Bone marrow smear:
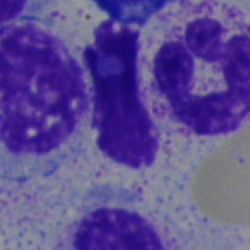
Showing a segmented neutrophil.